Bone marrow aspirate smear
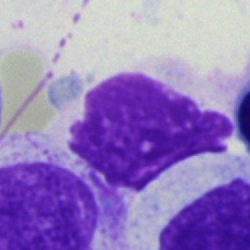 Showing an artifact.